Bone marrow aspirate smear; brightfield, 40× oil-immersion objective; 250×250 px.
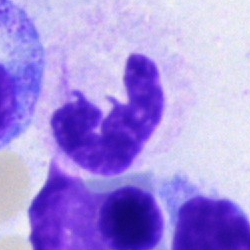 {"cell_type": "neutrophil (segmented)"}